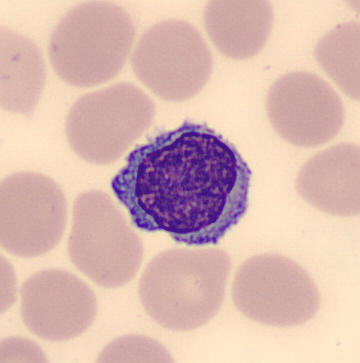
Q: What is shown here?
A: Lymphocyte. MGG stain · peripheral blood film.